Bone marrow aspirate smear:
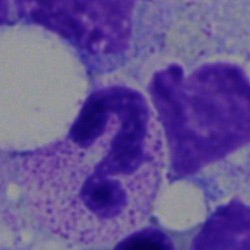
Morphological class = neutrophil (segmented).